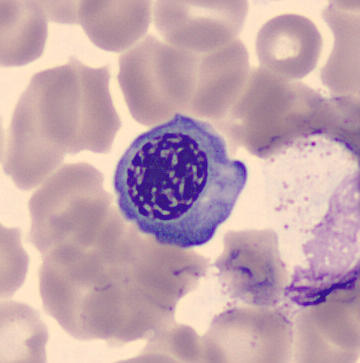Identified as a nucleated red cell. Image size 360×363; peripheral blood film.